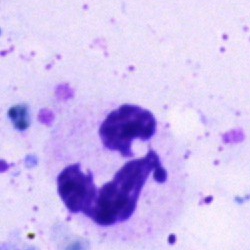
Cell type — segmented neutrophil.